Brightfield, 40× oil-immersion objective; 250×250 px; bone marrow aspirate smear:
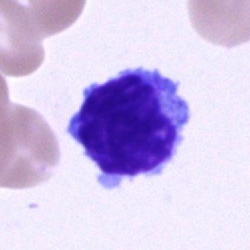 Q: Which cell type is shown here?
A: Lymphocyte.